40× objective, oil immersion · bone marrow smear — 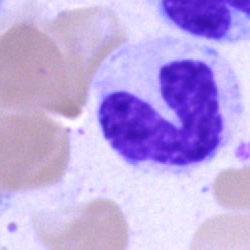
The cell shown is a band-form neutrophil.